Romanowsky-stained. Peripheral blood smear: 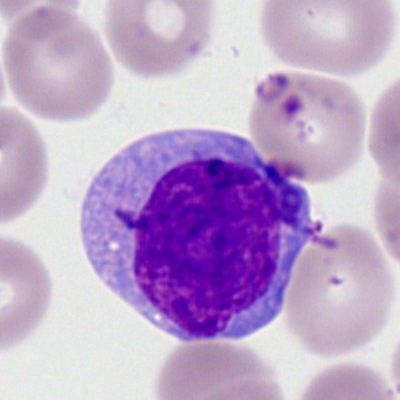 A myeloblast.